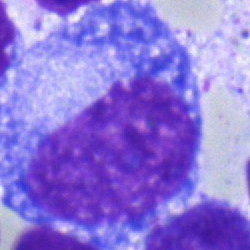 Morphology consistent with a progranulocyte.